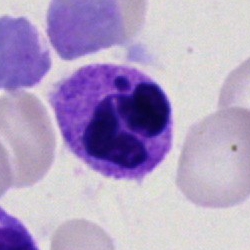Q: What cell is this?
A: It is a neutrophil (segmented).